Bone marrow smear; 250 by 250 pixels — 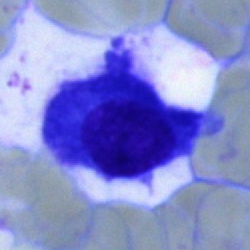 Showing a plasma cell.